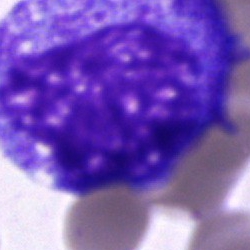The cell is progranulocyte.